Bone marrow aspirate smear — 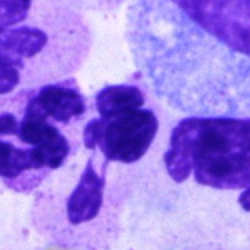
The cell type is polymorphonuclear neutrophil.